May-Grünwald-Giemsa/Pappenheim stain; bone marrow smear.
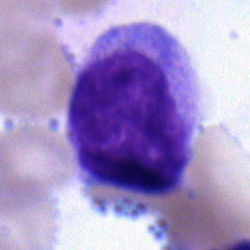 Morphology consistent with a monocyte.